Bone marrow aspirate smear · 40× oil immersion: 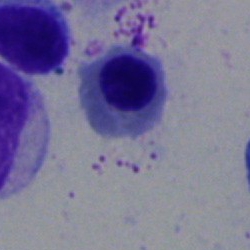
{"cell_type": "nucleated red blood cell", "lineage": "erythroid"}